Bone marrow smear · Pappenheim-stained: 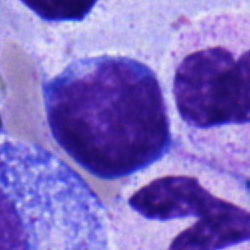Cell — lymphocyte.